40× oil immersion. Bone marrow smear.
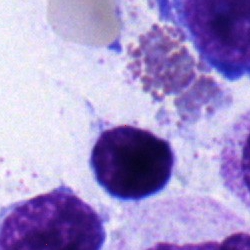 Impression — lymphocyte.